Bone marrow smear; 40× objective, oil immersion — 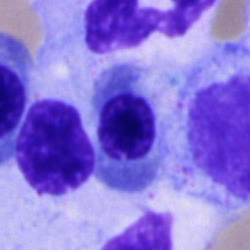

The cell type is nucleated red cell.